Bone marrow smear: 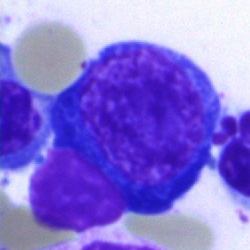
Morphology — proerythroblast.